May-Grünwald-Giemsa/Pappenheim stain · bone marrow aspirate smear:
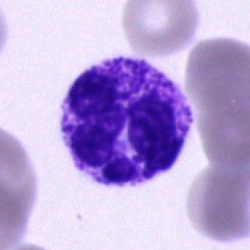

Morphology consistent with a segmented neutrophil.